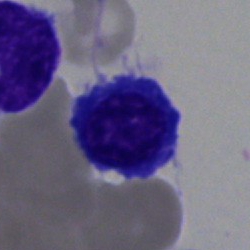
Lymphocyte.